Bone marrow aspirate smear · brightfield microscopy, 40× oil immersion — 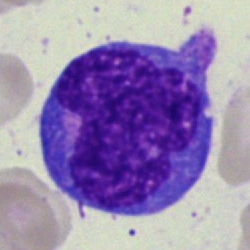Cell at the center identified as a monocyte.